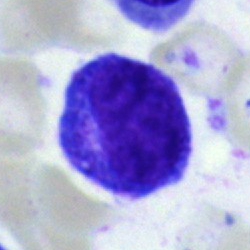 A promyelocyte.